Bone marrow aspirate smear
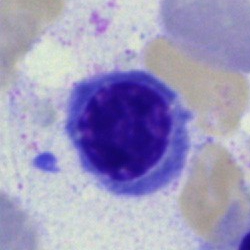 Specimen: bone marrow aspirate smear.
Classification: nucleated red cell.
Lineage: erythroid.